M8 digital microscope (Precipoint), 100× oil immersion; peripheral blood film:
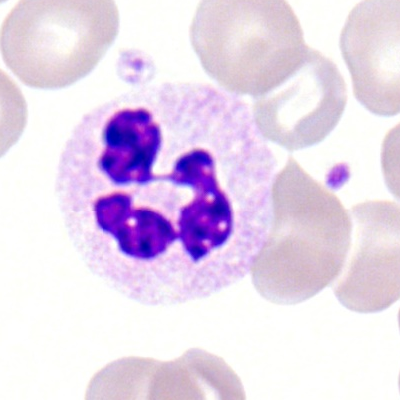

The cell shown is a polymorphonuclear neutrophil.